Cropped around one cell · bone marrow smear
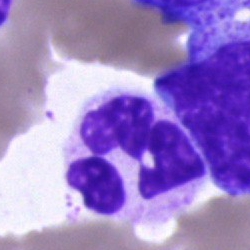 Cell at the center identified as a segmented neutrophil.